Field centered on one cell · bone marrow aspirate smear — 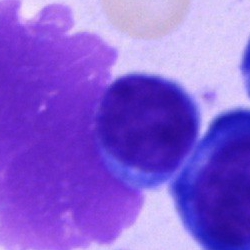Morphological class: lymphocyte.